Bone marrow aspirate smear:
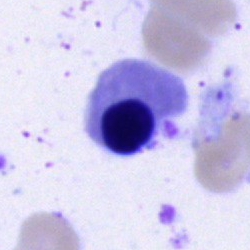
Q: What type of cell is this?
A: Erythroblast.